Peripheral blood smear · Romanowsky-stained — 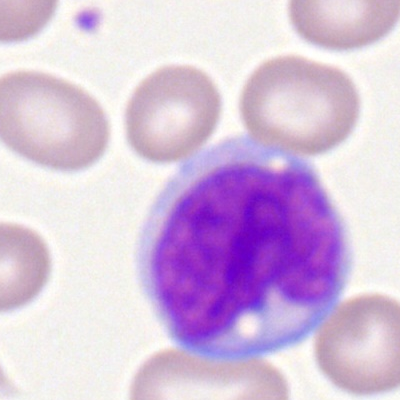 Morphology consistent with a monocyte.